Bone marrow smear. Field centered on one cell:
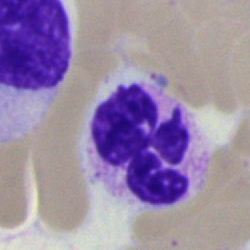 A polymorphonuclear neutrophil.